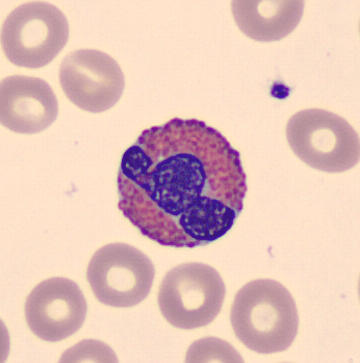

Morphology — eosinophilic granulocyte.